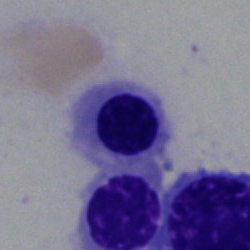 A nucleated red blood cell on a bone marrow smear.